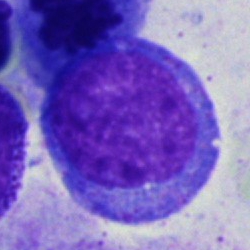 Blast cell.